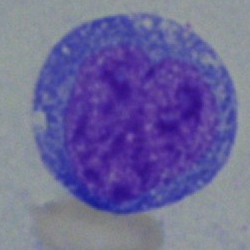Showing a blast.